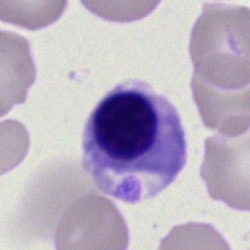 This is a normoblast.